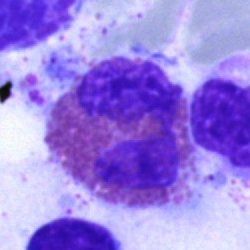

Q: What cell is this?
A: This is an eosinophil.